Bone marrow smear: 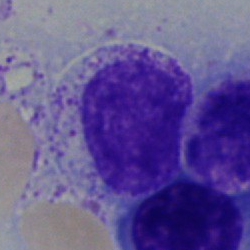 The cell shown is a myelocyte.